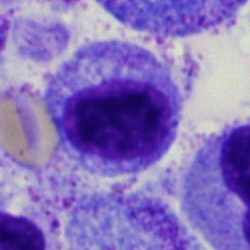 Q: What is the morphological classification of this cell?
A: It is a myelocyte.